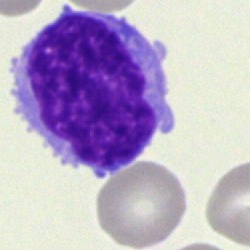
Bone marrow smear showing a blast cell.